Bone marrow aspirate smear; field centered on one cell:
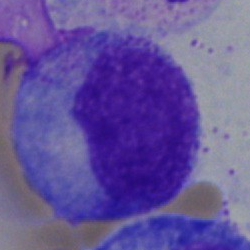

A progranulocyte.